Bone marrow aspirate smear.
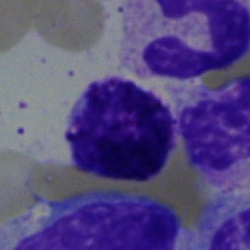 Morphology consistent with a basophilic granulocyte.